250×250. Bone marrow smear. 40× objective, oil immersion — 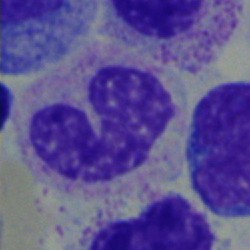Cell at the center identified as a metamyelocyte.